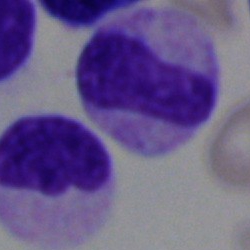Specimen: bone marrow aspirate smear.
Cell: band neutrophil.
Lineage: myeloid.